Bone marrow aspirate smear: 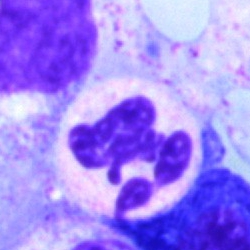 Specimen: bone marrow smear.
Cell type: segmented neutrophil.
Lineage: myeloid.